Bone marrow aspirate smear:
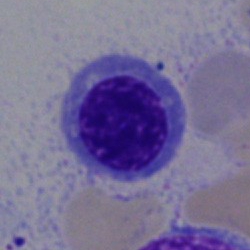
Morphology — nucleated red blood cell.